Peripheral blood smear: 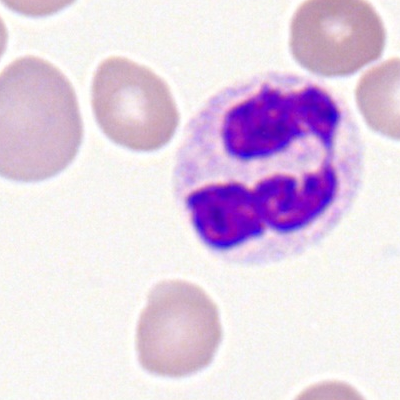
Morphology — segmented neutrophil.